Cropped around one cell. May-Grünwald-Giemsa stain. Bone marrow aspirate smear:
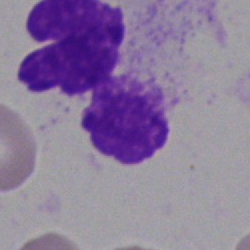

Cell at the center identified as an artifact.